Bone marrow smear. May-Grünwald-Giemsa stain. 40× oil immersion — 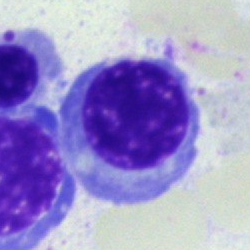
Cell: erythroblast.